Bone marrow smear.
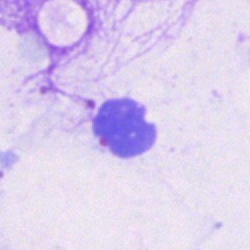

Q: What is shown here?
A: Artifact.